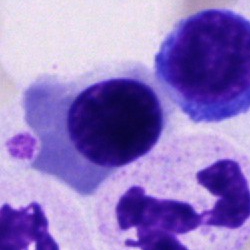

Bone marrow aspirate smear, cell at the center — normoblast.